Image size 250×250; bone marrow smear.
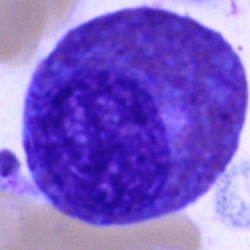 Q: What type of cell is this?
A: This is an eosinophil.